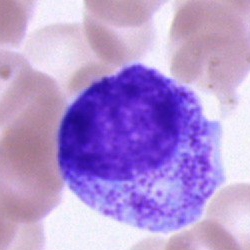

A myelocyte on a bone marrow smear.